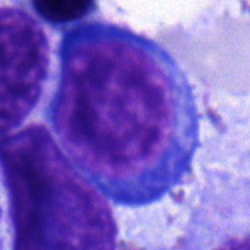

Specimen: bone marrow smear.
Classification: pronormoblast.
Lineage: erythroid.